Peripheral blood film; 400×400 px; field centered on one cell.
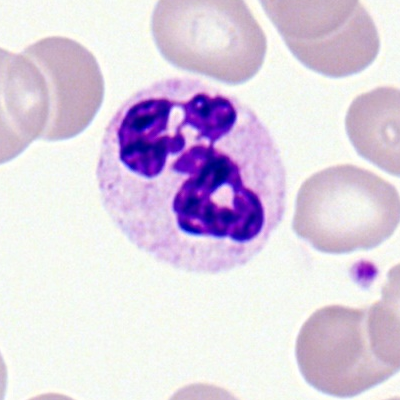
{"cell_type": "neutrophil (segmented)", "lineage": "myeloid"}